Bone marrow aspirate smear — 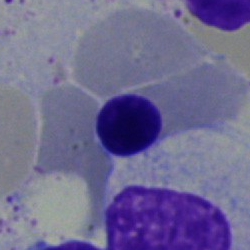 Q: What is the morphological classification of this cell?
A: This is a nucleated red cell.